Field centered on one cell; bone marrow smear — 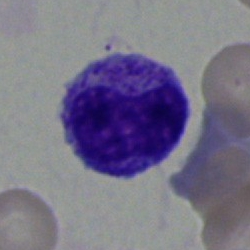
A metamyelocyte.